Bone marrow smear.
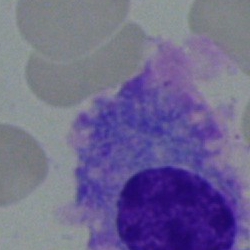 Specimen: bone marrow aspirate smear.
Cell: plasmacyte.
Lineage: lymphoid.